Bone marrow smear · May-Grünwald-Giemsa/Pappenheim stain — 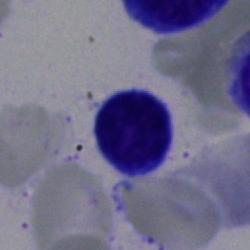 Specimen: bone marrow aspirate smear.
Cell: lymphocyte.
Lineage: lymphoid.